40× oil immersion · bone marrow smear.
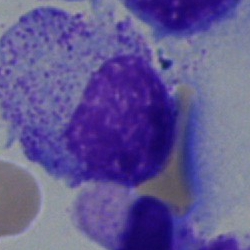Q: What cell is this?
A: A myelocyte.